250×250; bone marrow smear — 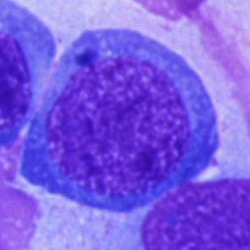

Cell type — nucleated red blood cell.